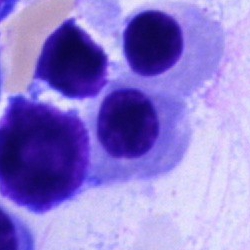 Cell: nucleated red cell.